May-Grünwald-Giemsa/Pappenheim stain; bone marrow smear; brightfield, 40× oil-immersion objective
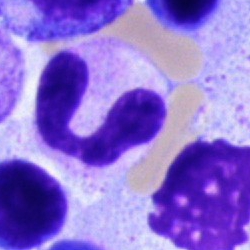 Neutrophil (segmented).